Bone marrow smear. Brightfield, 40× oil-immersion objective
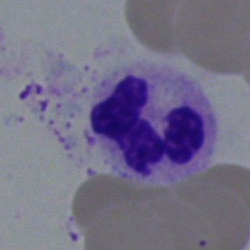 Cell type: neutrophil (segmented).